Bone marrow smear:
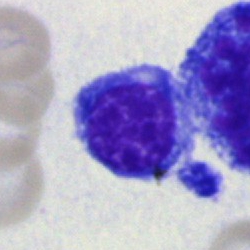 An erythroblast.